Peripheral blood smear.
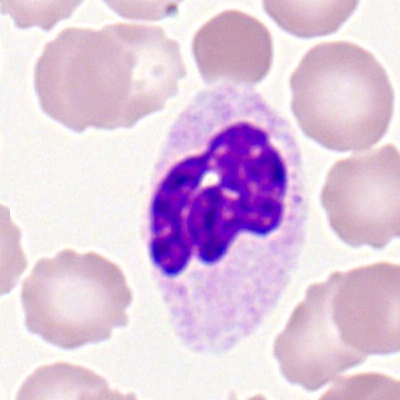
Q: Which cell type is shown here?
A: This is a polymorphonuclear neutrophil.